Bone marrow aspirate smear: 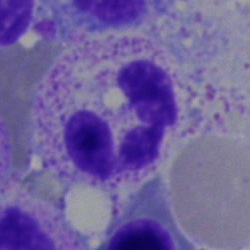 Q: What is the morphological classification of this cell?
A: It is a neutrophil (segmented).